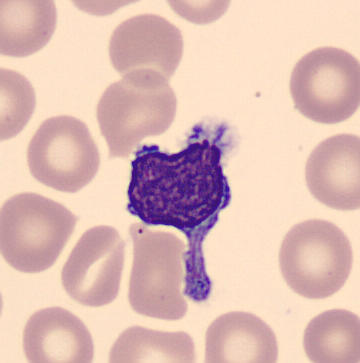Acquisition: Peripheral blood smear · 360×363 px.

Morphology consistent with a lymphocyte.